Bone marrow aspirate smear; 40× objective, oil immersion; Pappenheim-stained.
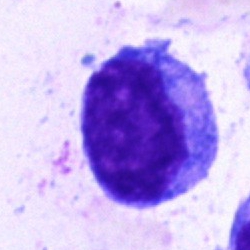

{"cell_type": "blast cell"}